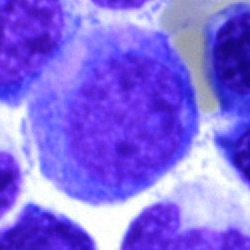
This is a progranulocyte.